Field centered on one cell; bone marrow aspirate smear:
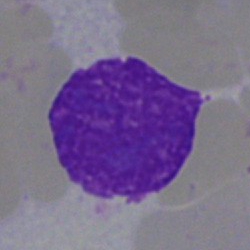

Cell — artifact.